Peripheral blood smear
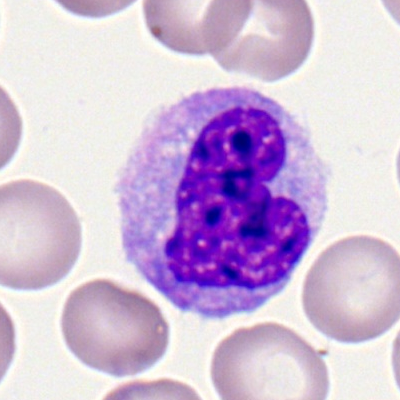
A monocyte.